Single-cell crop. Peripheral blood film: 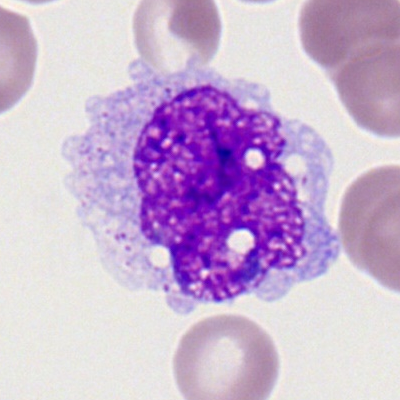
Cell: monocyte.